Bone marrow aspirate smear.
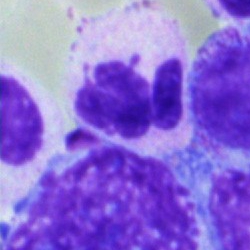
Q: Which cell type is shown here?
A: A polymorphonuclear neutrophil.